Brightfield, 40× oil-immersion objective. Bone marrow smear. 250×250 — 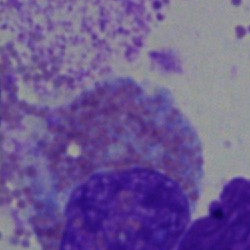Classification = eosinophilic granulocyte.